Peripheral blood film — 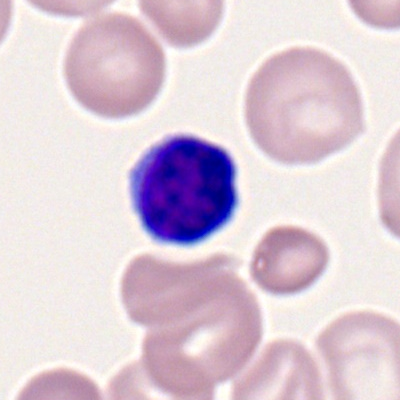
A lymphocyte.